Bone marrow aspirate smear.
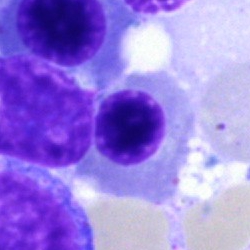 This is a normoblast.